400 by 400 pixels; Romanowsky-stained; peripheral blood smear:
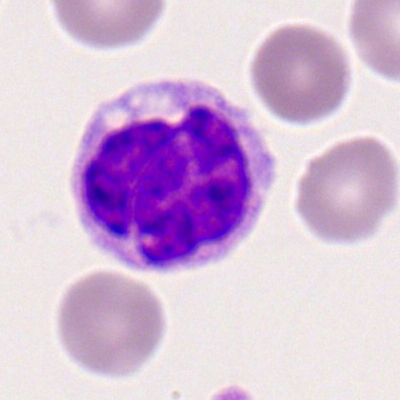The cell shown is a monocyte.